Bone marrow smear; cropped around one cell; May-Grünwald-Giemsa/Pappenheim stain — 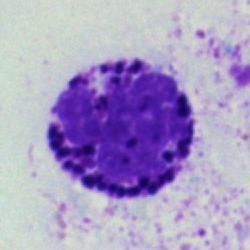 Morphology → basophil.